Field centered on one cell · bone marrow smear: 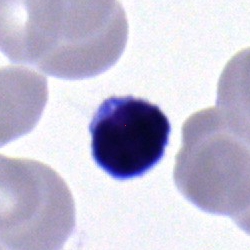 Q: Which cell type is shown here?
A: A lymphocyte.